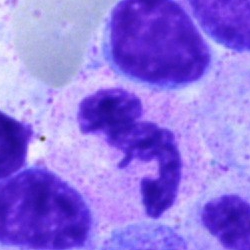
Morphological class = segmented neutrophil.